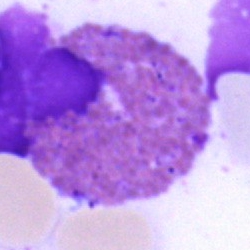

Morphological class = eosinophil.